Bone marrow aspirate smear: 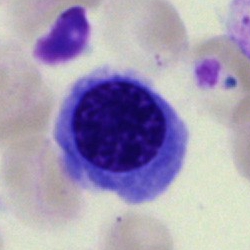Impression — normoblast.